250×250. Bone marrow smear. May-Grünwald-Giemsa stain
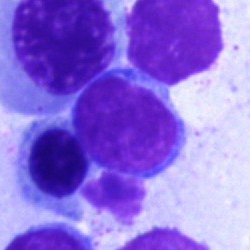
Q: What cell is this?
A: It is a nucleated red blood cell.